Bone marrow aspirate smear:
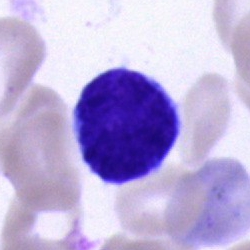 Q: What is the morphological classification of this cell?
A: It is a lymphocyte.